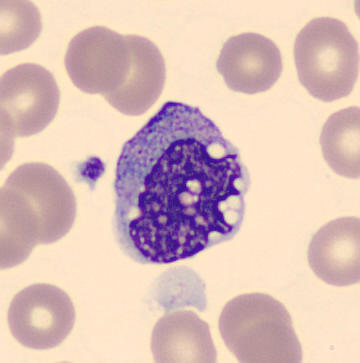Cell: monocyte. Acquisition: Peripheral blood film.